Bone marrow aspirate smear.
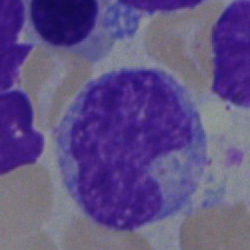
The cell shown is a monocyte.